250×250 px. Bone marrow aspirate smear:
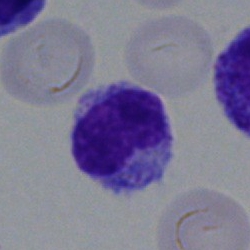
The cell shown is a lymphocyte.